Peripheral blood film. Brightfield, 100× oil-immersion objective:
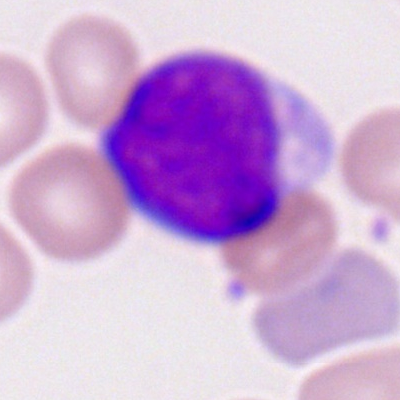
The cell is myeloid blast.